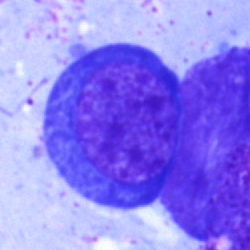 Specimen: bone marrow smear.
Morphological class: erythroblast.